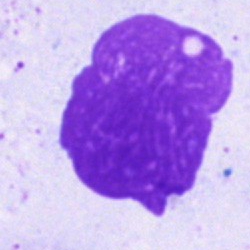
Morphology consistent with an artefact.